Bone marrow aspirate smear · brightfield microscopy, 40× oil immersion.
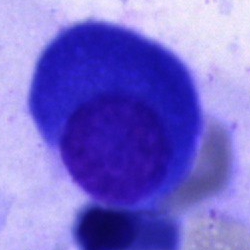Morphology consistent with a plasma cell.